Peripheral blood film.
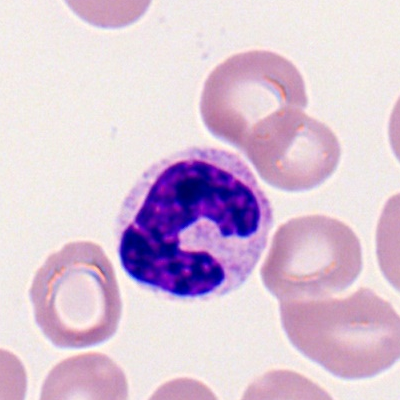
Cell at the center identified as a segmented neutrophil.